Bone marrow aspirate smear. 250×250 px. May-Grünwald-Giemsa stain: 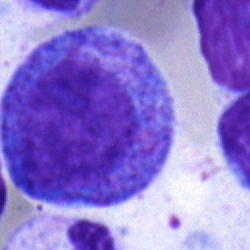
Cell type: progranulocyte.